Field centered on one cell. Bone marrow aspirate smear — 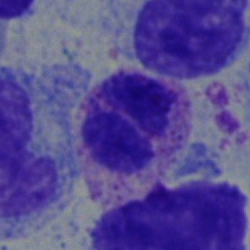Cell at the center identified as a basophil.